Bone marrow aspirate smear
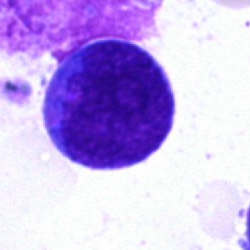

Impression → blast.